Peripheral blood film
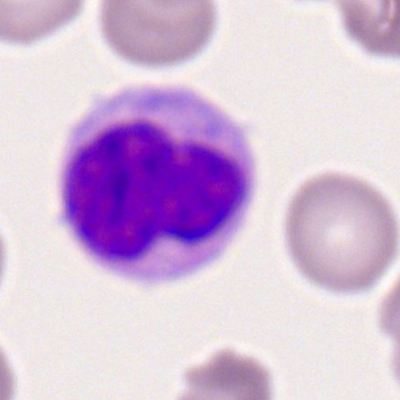
Q: What is shown here?
A: Monocyte.